Bone marrow smear: 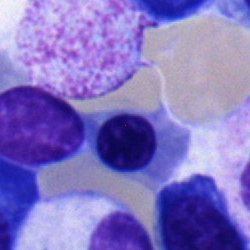The cell is nucleated red cell.